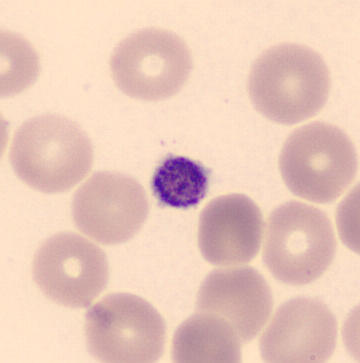Specimen: peripheral blood film.
Morphological class: thrombocyte.